Bone marrow smear; brightfield microscopy, 40× oil immersion:
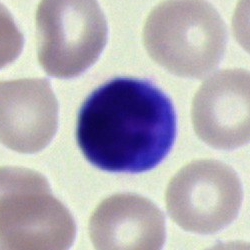
Q: What cell is this?
A: This is a lymphocyte.